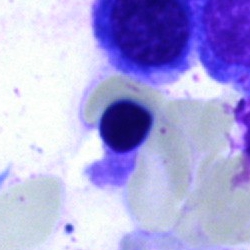 Classification — normoblast.